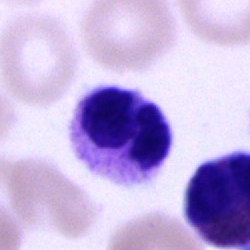
The cell shown is a neutrophil (segmented).